Image size 250×250; bone marrow smear
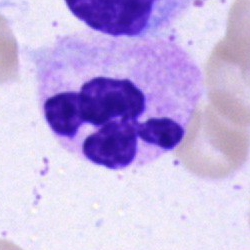This is a segmented neutrophil.